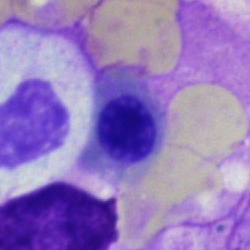 Morphology consistent with a nucleated red cell.